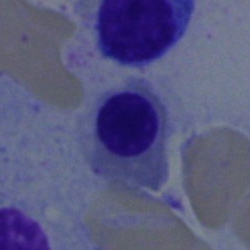

This is an erythroblast.